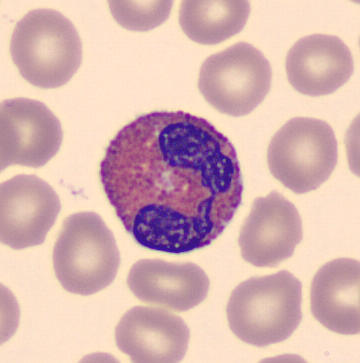

Peripheral blood smear.
Cell type: eosinophil.